Bone marrow smear
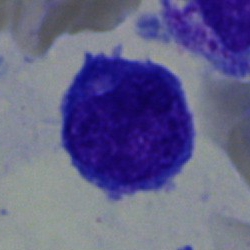

The morphological class is blast cell.